Field centered on one cell · bone marrow smear: 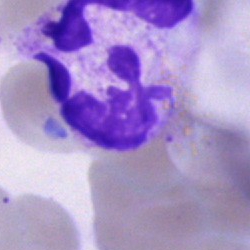
Morphology — polymorphonuclear neutrophil.